Bone marrow aspirate smear: 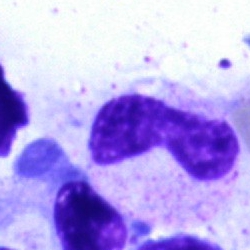
Cell type = band neutrophil.